Bone marrow aspirate smear: 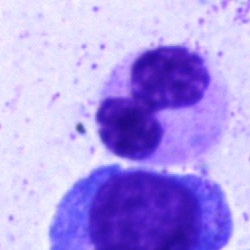Cell at the center identified as a segmented neutrophil.